Peripheral blood film; cell of interest centered in the field.
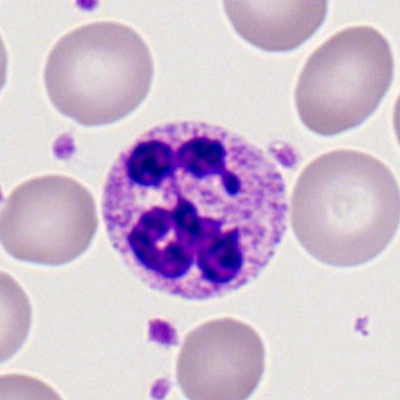 Cell = segmented neutrophil.